Bone marrow smear; May-Grünwald-Giemsa stain:
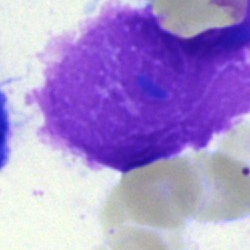 Artefact.